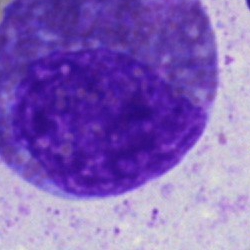 The cell is eosinophilic granulocyte.